May-Grünwald-Giemsa/Pappenheim stain; bone marrow aspirate smear
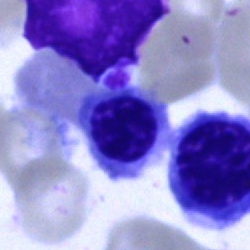

Classification = nucleated red blood cell.